Bone marrow aspirate smear
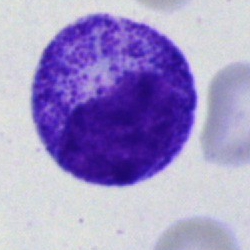Classification = promyelocyte.